Cell of interest centered in the field · bone marrow smear
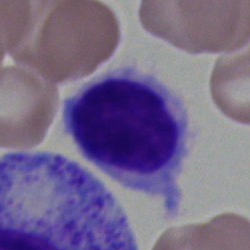
A lymphocyte.